Bone marrow aspirate smear:
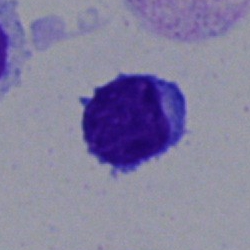The cell shown is a lymphocyte.